Bone marrow aspirate smear — 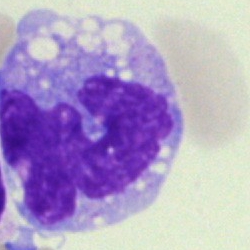
The classification is monocyte.